Bone marrow aspirate smear. Single-cell crop
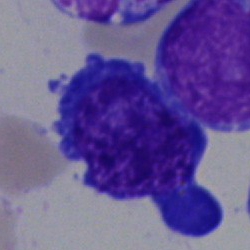

A nucleated red blood cell.